Peripheral blood smear: 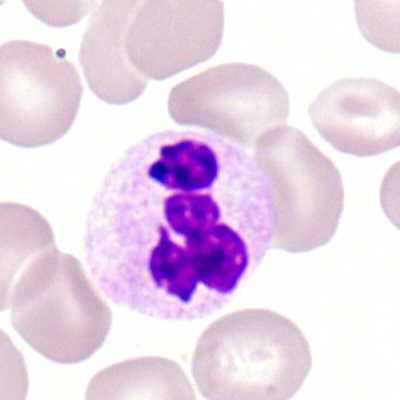 Morphological class — polymorphonuclear neutrophil.